Bone marrow smear. Brightfield microscopy, 40× oil immersion
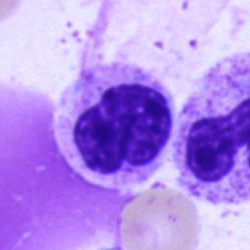 Showing a polymorphonuclear neutrophil.